Bone marrow aspirate smear. Single-cell crop: 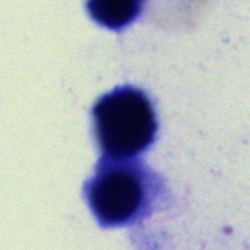Morphology consistent with an artifact.